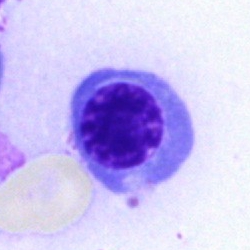
Bone marrow aspirate smear, cell at the center — nucleated red cell.